Brightfield, 40× oil-immersion objective · bone marrow smear · cell of interest centered in the field: 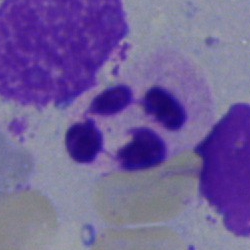

Impression — segmented neutrophil.